May-Grünwald-Giemsa/Pappenheim stain. Bone marrow aspirate smear:
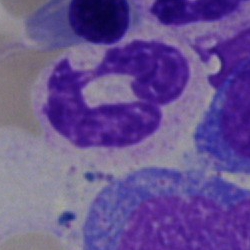

This is a polymorphonuclear neutrophil.